Peripheral blood film
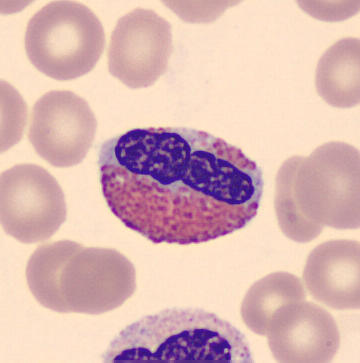 {"cell_type": "eosinophil", "lineage": "myeloid"}